Bone marrow aspirate smear; 250×250: 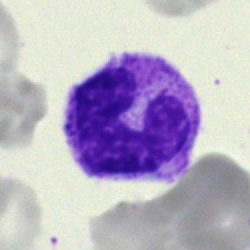
Impression — band neutrophil.